Bone marrow smear — 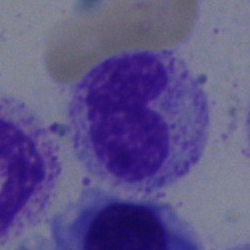Specimen: bone marrow aspirate smear.
Morphological class: metamyelocyte.
Lineage: myeloid.